Bone marrow aspirate smear. Field centered on one cell
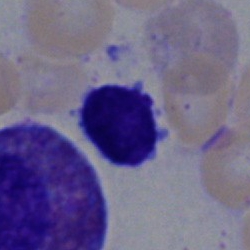The cell type is lymphocyte.